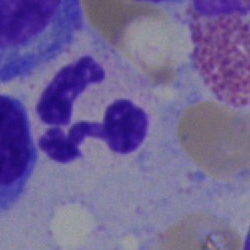
This is a polymorphonuclear neutrophil.